Bone marrow smear:
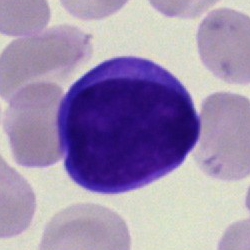 Q: What type of cell is this?
A: A blast cell.